Cropped around one cell; May-Grünwald-Giemsa stain; bone marrow smear:
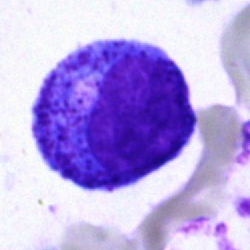
Morphology → promyelocyte.